Peripheral blood film: 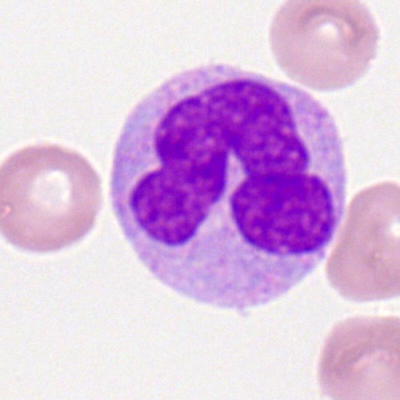 Specimen: peripheral blood film.
Cell type: monocyte.